Bone marrow aspirate smear: 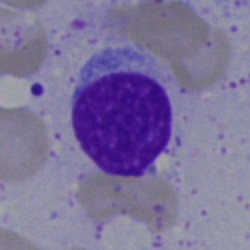
Q: What is shown here?
A: Lymphocyte.